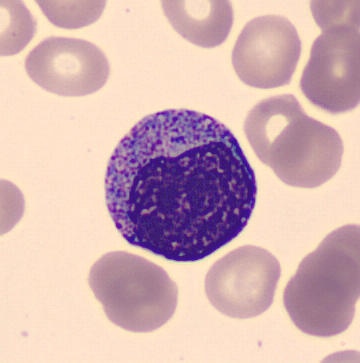

Promyelocyte.